Bone marrow smear · 250 by 250 pixels · single-cell crop.
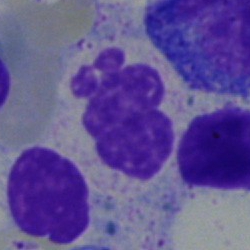Morphology consistent with a polymorphonuclear neutrophil.